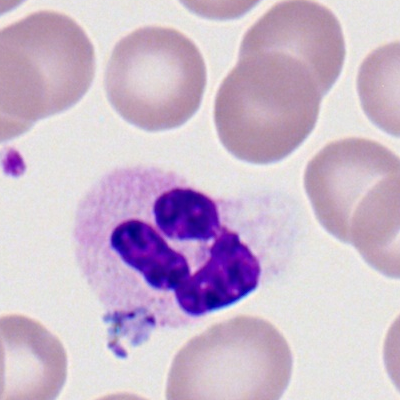 Specimen: peripheral blood smear.
Morphological class: segmented neutrophil.